Cell of interest centered in the field. Peripheral blood smear. 100× oil immersion, 14.14 px/µm: 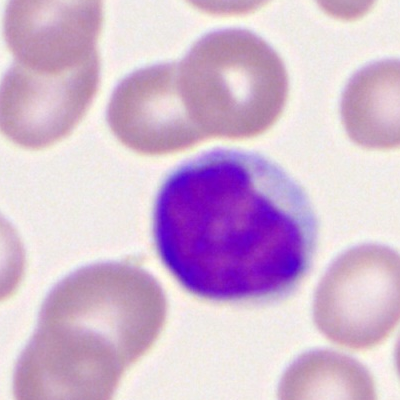
Cell at the center identified as a typical lymphocyte.